Field centered on one cell; 250×250; bone marrow smear:
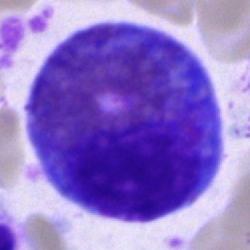

Eosinophil.